Cropped around one cell · peripheral blood film: 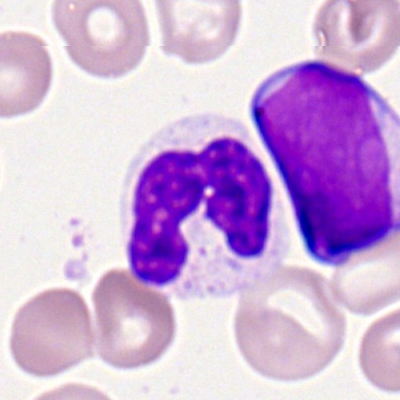Cell type = segmented neutrophil.